40× objective, oil immersion · bone marrow aspirate smear — 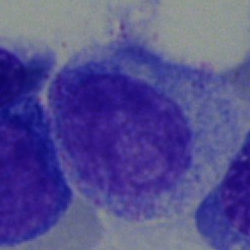

Morphology consistent with a myelocyte.